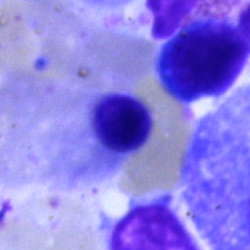 Q: What type of cell is this?
A: An erythroblast.